Bone marrow smear; 250 by 250 pixels; single-cell crop — 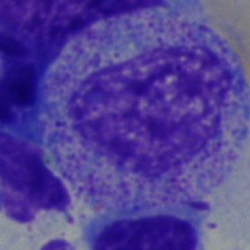 Morphology consistent with a myelocyte.